Bone marrow aspirate smear.
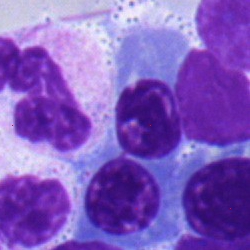

Classification: nucleated red blood cell.